Bone marrow smear · brightfield microscopy, 40× oil immersion · 250 by 250 pixels
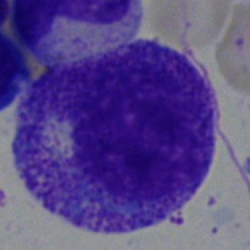
Q: What is shown here?
A: It is a promyelocyte.